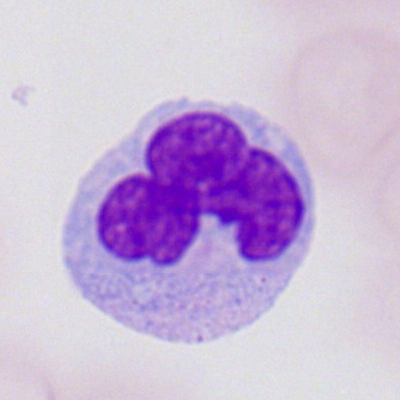

A monocyte on a peripheral blood smear.